Bone marrow smear: 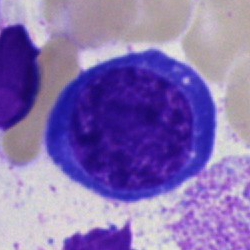This is a nucleated red blood cell.